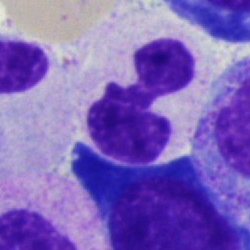

Specimen: bone marrow aspirate smear.
Classification: neutrophil (segmented).
Lineage: myeloid.